Bone marrow smear — 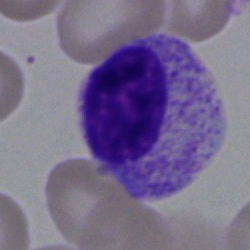 Myelocyte.